Bone marrow smear. Single-cell crop. May-Grünwald-Giemsa/Pappenheim stain.
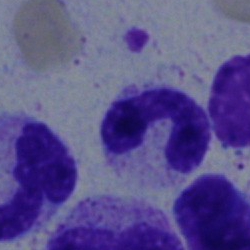
Morphology — neutrophil (band).